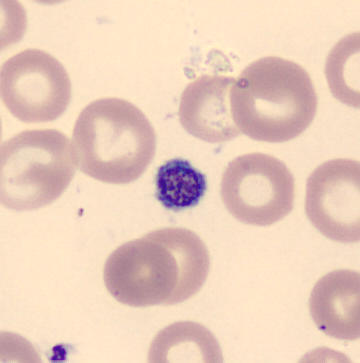A platelet (thrombocyte).

Preparation: Peripheral blood film. 360×363.